Bone marrow aspirate smear. 40× oil immersion.
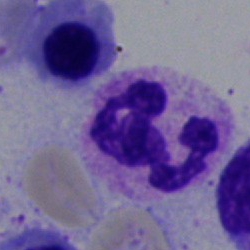Morphology — segmented neutrophil.